Bone marrow aspirate smear · 250 by 250 pixels:
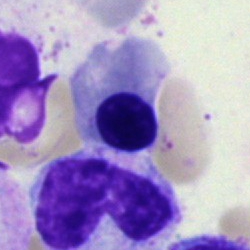Morphological class: erythroblast.